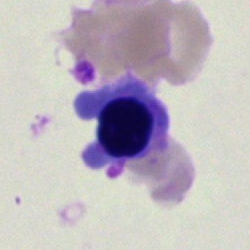 Cell type = artefact.